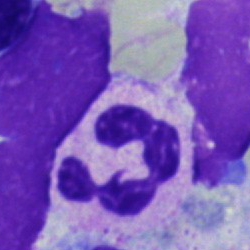Cell — polymorphonuclear neutrophil.